Bone marrow smear: 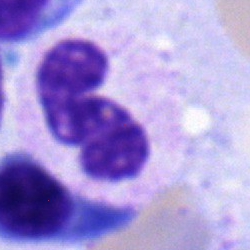Cell at the center identified as a band neutrophil.